Bone marrow aspirate smear · 250 by 250 pixels — 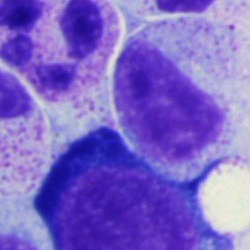Classification — metamyelocyte.